40× objective, oil immersion; cropped around one cell; bone marrow aspirate smear — 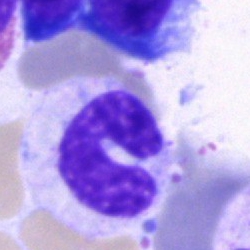
Morphological class: band neutrophil.